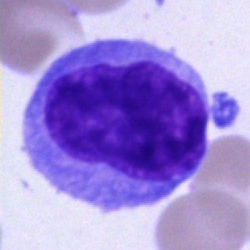Cell: blast.